MGG-stained. Bone marrow aspirate smear.
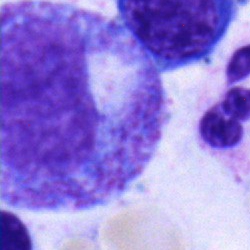 Morphological class: progranulocyte.